Single-cell crop; bone marrow aspirate smear
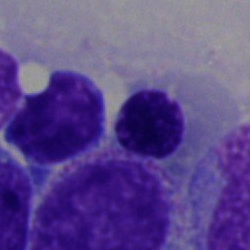

Q: What is the morphological classification of this cell?
A: Erythroblast.